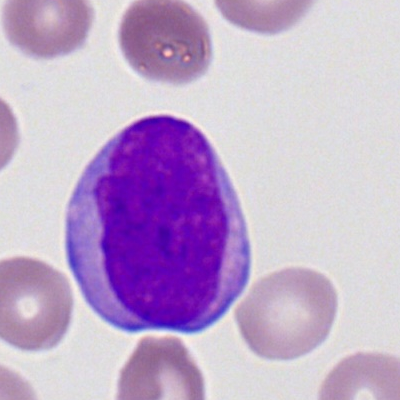 Impression → myeloblast.